Bone marrow aspirate smear — 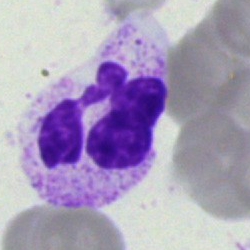
Morphology consistent with a polymorphonuclear neutrophil.